250×250 px. Bone marrow smear. Cropped around one cell:
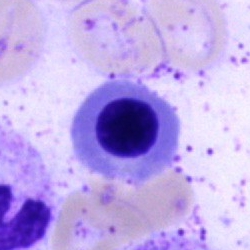

Q: What is the morphological classification of this cell?
A: This is a normoblast.